Bone marrow aspirate smear. Cropped around one cell — 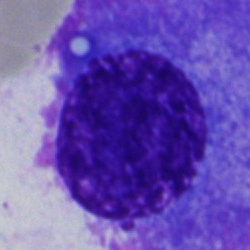Specimen: bone marrow aspirate smear.
Morphological class: plasma cell.
Lineage: lymphoid.